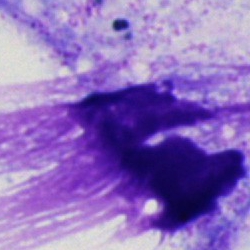 Specimen: bone marrow smear.
Classification: artefact.